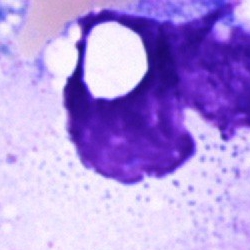
Bone marrow aspirate smear, cell at the center — artefact.